Bone marrow smear · brightfield microscopy, 40× oil immersion.
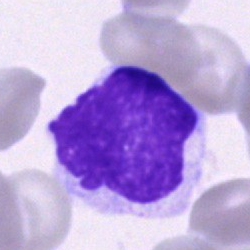Specimen: bone marrow aspirate smear.
Cell: artefact.